Bone marrow smear
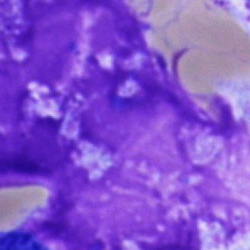
Morphology consistent with an artefact.